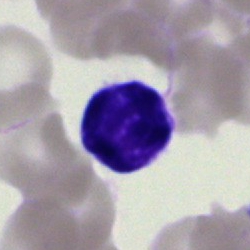Specimen: bone marrow aspirate smear.
Classification: lymphocyte.